Bone marrow aspirate smear: 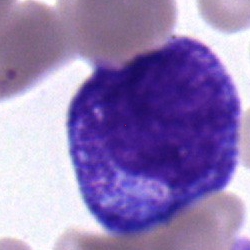
Morphology → myelocyte.